40× oil immersion; bone marrow smear; image size 250×250 — 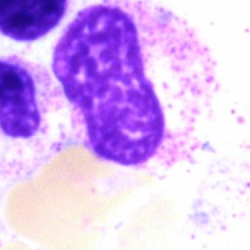 Showing an artefact.